Bone marrow aspirate smear. Brightfield microscopy, 40× oil immersion: 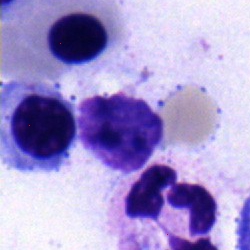 Specimen: bone marrow smear.
Morphological class: normoblast.